Peripheral blood film:
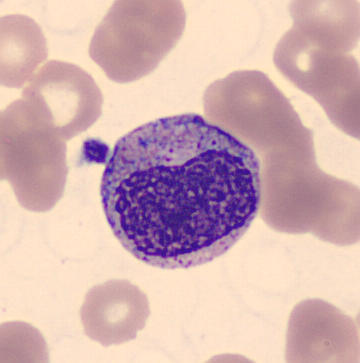 Morphology consistent with a myelocyte.